Bone marrow aspirate smear: 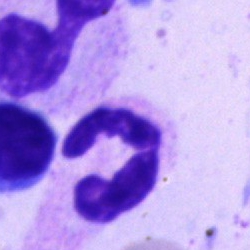This is a polymorphonuclear neutrophil.